250×250; bone marrow aspirate smear: 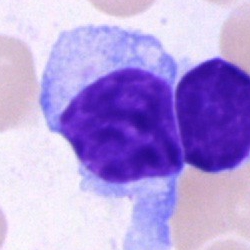
Morphology — lymphocyte.